Bone marrow aspirate smear.
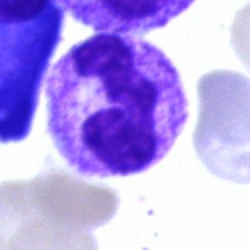
This is a neutrophil (segmented).